Image size 360×363; peripheral blood smear; May Grünwald-Giemsa stain.
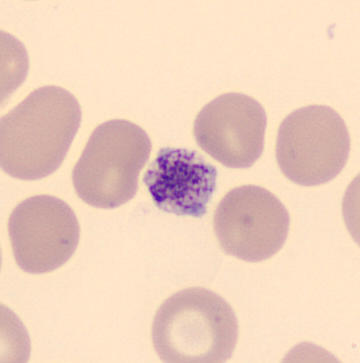Morphological class: platelet.